Bone marrow smear
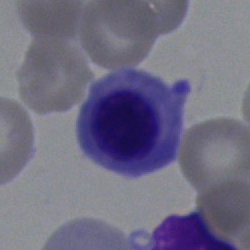 Q: Which cell type is shown here?
A: It is a nucleated red blood cell.